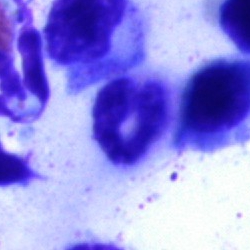Cell type = artefact.